250×250 · bone marrow aspirate smear.
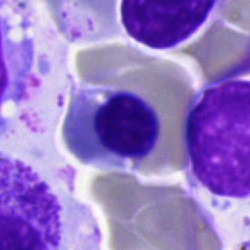Showing a nucleated red blood cell.